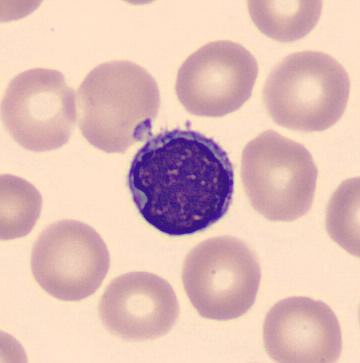 Impression — lymphocyte.